Bone marrow smear
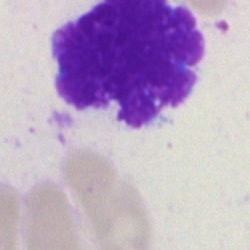

Cell at the center identified as an artefact.